Bone marrow aspirate smear
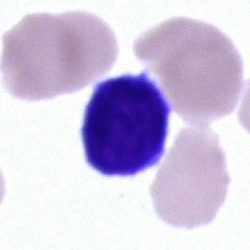 The cell is lymphocyte.